Bone marrow smear. 40× oil immersion
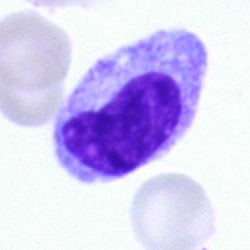

Specimen: bone marrow aspirate smear.
Morphological class: metamyelocyte.